Single-cell crop; bone marrow smear.
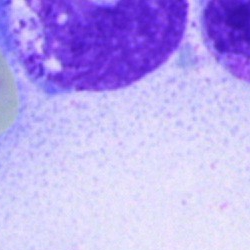Q: What is shown here?
A: Artifact.